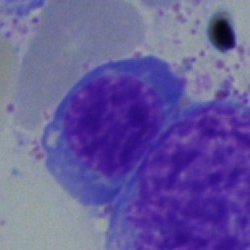

Cell at the center identified as an erythroblast.